250×250; brightfield microscopy, 40× oil immersion; bone marrow aspirate smear: 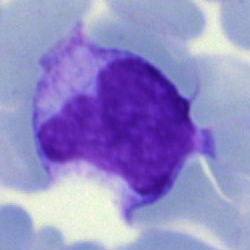

The cell shown is a monocyte.